Brightfield, 40× oil-immersion objective · bone marrow smear: 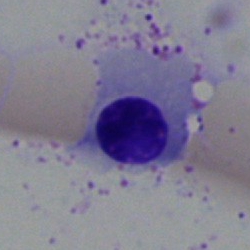

Showing a nucleated red blood cell.